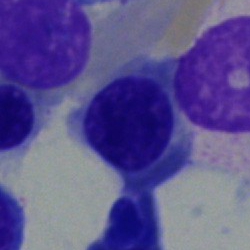 Single-cell crop from a bone marrow smear: nucleated red blood cell.